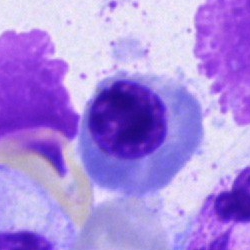Q: What cell is this?
A: Nucleated red cell.